Bone marrow smear: 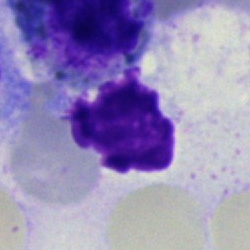Showing an artifact.